Bone marrow smear: 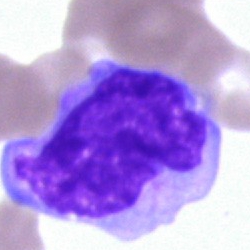 Showing a monocyte.